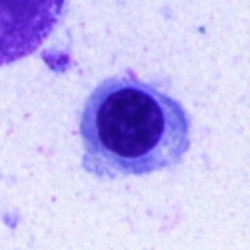
Bone marrow smear showing an erythroblast.